Bone marrow aspirate smear:
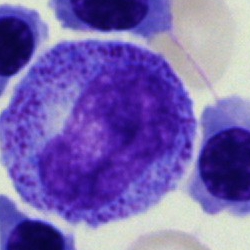
Cell type — progranulocyte.